Peripheral blood smear: 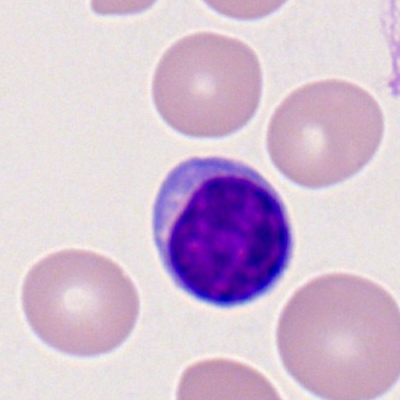Q: Identify the cell.
A: A lymphocyte.